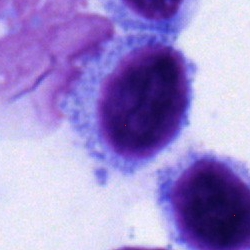

Specimen: bone marrow aspirate smear.
Morphological class: lymphocyte.
Lineage: lymphoid.